Peripheral blood film
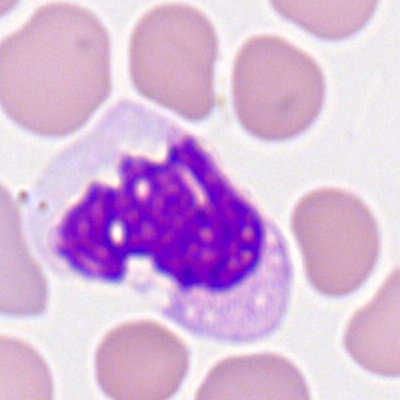 Cell type: segmented neutrophil.